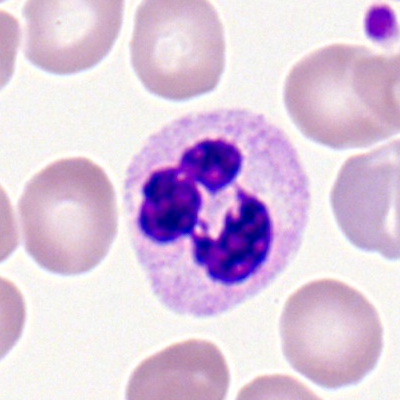 Peripheral blood smear showing a polymorphonuclear neutrophil.